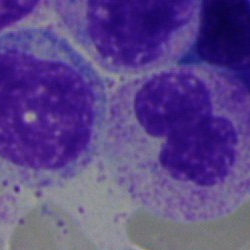
Morphological class = polymorphonuclear neutrophil.